Bone marrow smear: 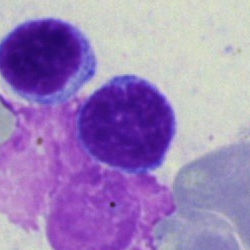
The cell type is lymphocyte.